Bone marrow aspirate smear. May-Grünwald-Giemsa/Pappenheim stain. Brightfield, 40× oil-immersion objective.
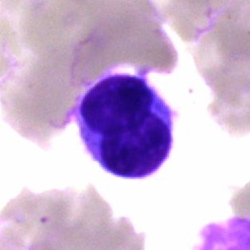
Cell at the center identified as a lymphocyte.